Romanowsky-stained. Peripheral blood film
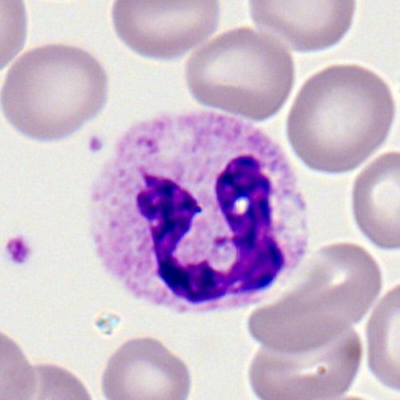 Q: What is the morphological classification of this cell?
A: Neutrophil (segmented).